Bone marrow smear.
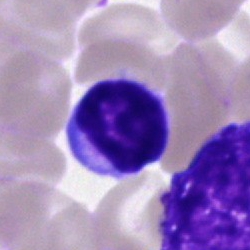

This is a lymphocyte.